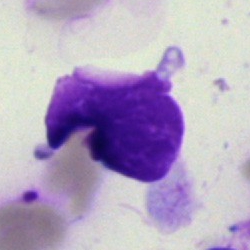 Classification: artifact.